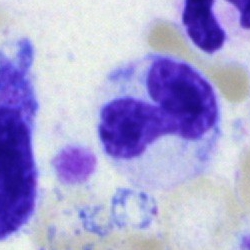 {"cell_type": "stab cell", "lineage": "myeloid"}